Bone marrow smear:
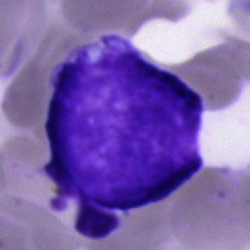
Q: Identify the cell.
A: This is an unidentifiable cell.